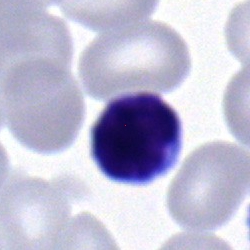Q: Which cell type is shown here?
A: Lymphocyte.